Bone marrow aspirate smear. Pappenheim-stained. Image size 250×250: 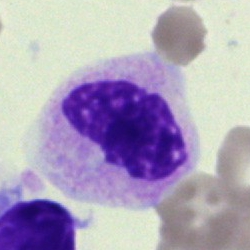

Specimen: bone marrow smear.
Morphological class: artefact.